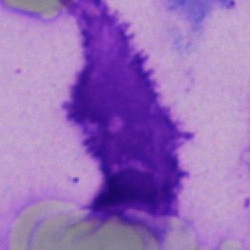Specimen: bone marrow aspirate smear.
Morphological class: artifact.